Peripheral blood smear
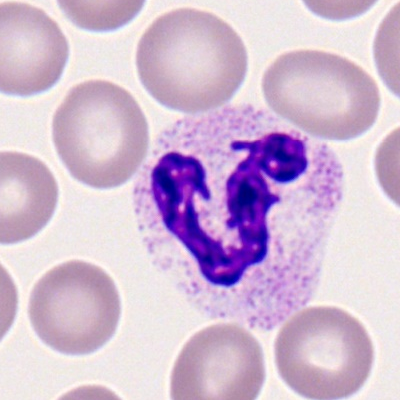Q: What is the morphological classification of this cell?
A: A segmented neutrophil.